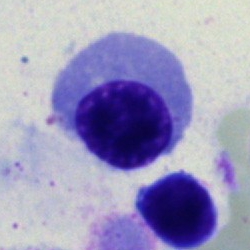 Single-cell crop from a bone marrow smear: nucleated red cell.